100× oil immersion, 14.14 px/µm · peripheral blood film
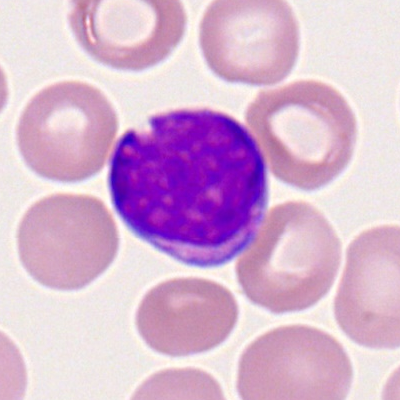 The cell shown is a myeloblast.